Bone marrow aspirate smear.
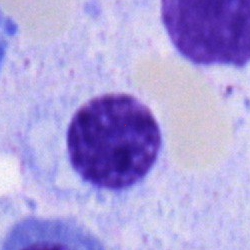Specimen: bone marrow smear.
Classification: lymphocyte.